Bone marrow aspirate smear · cell of interest centered in the field: 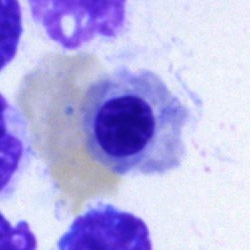Cell type — erythroblast.